Bone marrow smear — 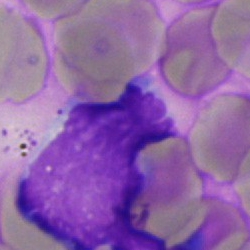
Cell: artifact.